Bone marrow smear.
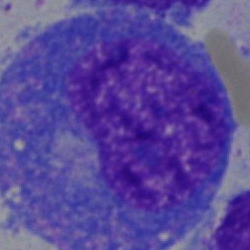Q: What cell is this?
A: This is a progranulocyte.